MGG-stained; bone marrow smear; 250 by 250 pixels — 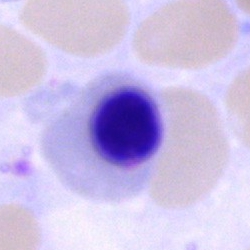
Specimen: bone marrow smear.
Classification: nucleated red cell.
Lineage: erythroid.